Pappenheim-stained. Bone marrow smear: 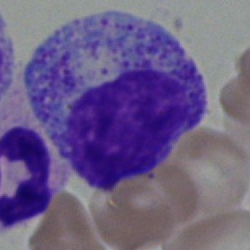

Q: Identify the cell.
A: A myelocyte.